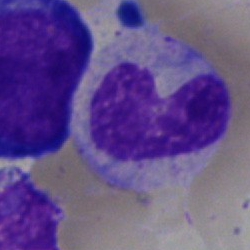
Morphological class — stab cell.